Peripheral blood film; Romanowsky stain; 100× objective, oil immersion
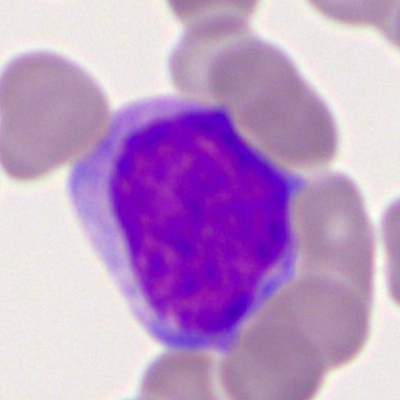

Impression — myeloblast.